Bone marrow aspirate smear:
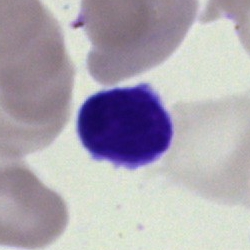

{"cell_type": "lymphocyte", "lineage": "lymphoid"}